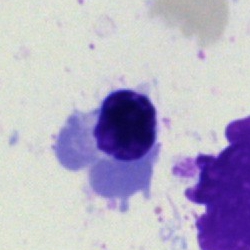
Q: Which cell type is shown here?
A: It is a nucleated red blood cell.